Bone marrow aspirate smear
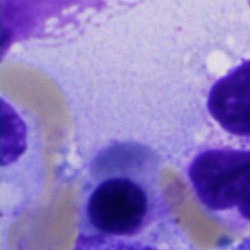
Q: What is shown here?
A: Normoblast.